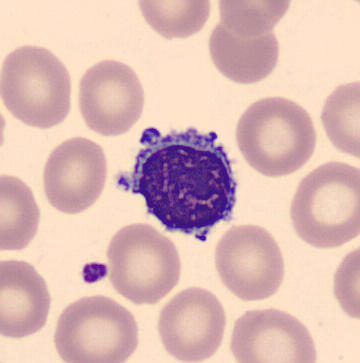This is a lymphocyte. Image: Peripheral blood smear; imaged on a CellaVision DM96 analyser; 360×363.